Bone marrow aspirate smear.
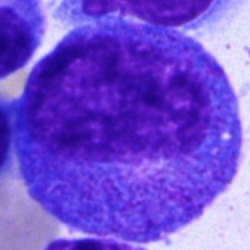

Promyelocyte.